Peripheral blood smear.
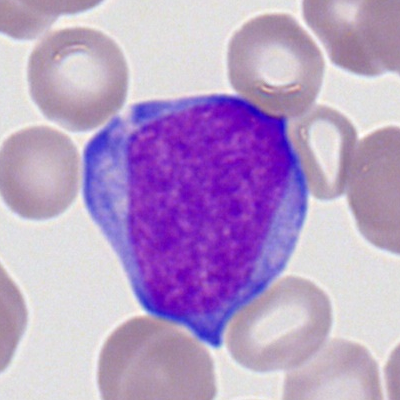 Specimen: peripheral blood smear.
Morphological class: myeloblast.
Lineage: myeloid.